Bone marrow smear
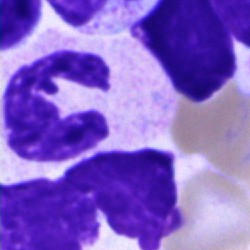

{"cell_type": "polymorphonuclear neutrophil", "lineage": "myeloid"}